Bone marrow smear · brightfield microscopy, 40× oil immersion.
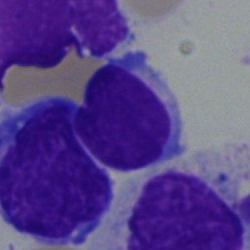Showing a lymphocyte.